Bone marrow smear. Cropped around one cell. 40× oil immersion: 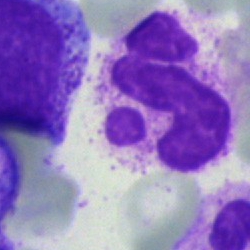
Neutrophil (segmented).